40× objective, oil immersion; bone marrow smear: 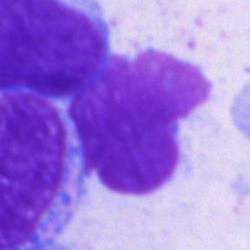
Showing an artefact.